Cell of interest centered in the field. Bone marrow aspirate smear — 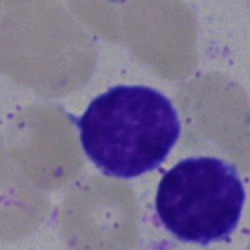

Classification: lymphocyte.